Single-cell crop · bone marrow aspirate smear:
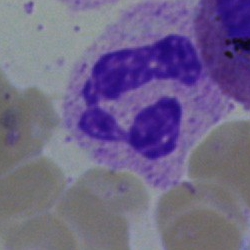
Q: Which cell type is shown here?
A: This is a polymorphonuclear neutrophil.